Cell of interest centered in the field; bone marrow smear:
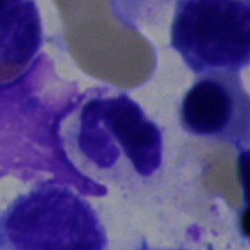Morphology consistent with a segmented neutrophil.